Bone marrow aspirate smear; 250×250
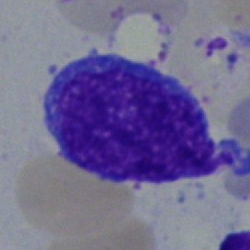

{"cell_type": "blast cell"}